Peripheral blood smear; Romanowsky stain; 400 by 400 pixels
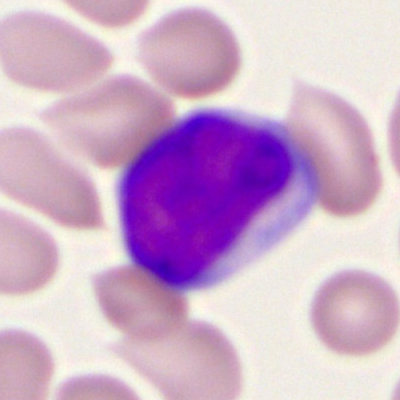

The morphological class is myeloid blast.